Bone marrow aspirate smear; 250×250 px; May-Grünwald-Giemsa stain
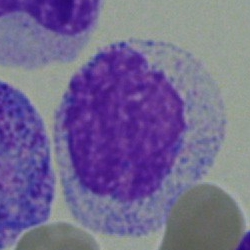
The cell type is myelocyte.